Bone marrow aspirate smear; brightfield microscopy, 40× oil immersion — 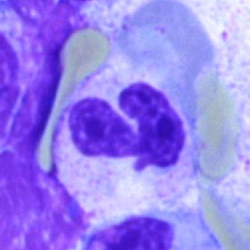
Q: What cell is this?
A: It is a polymorphonuclear neutrophil.